Cropped around one cell; bone marrow aspirate smear; May-Grünwald-Giemsa stain:
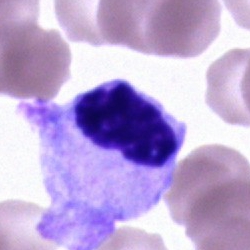
Specimen: bone marrow smear.
Cell: artefact.